Bone marrow smear
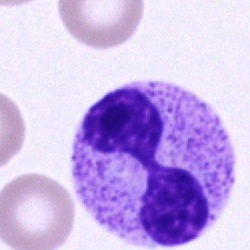 A polymorphonuclear neutrophil.